250×250 px; bone marrow aspirate smear.
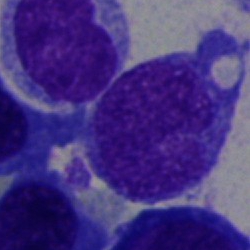 Specimen: bone marrow aspirate smear.
Cell: blast.